40× objective, oil immersion; 250×250; bone marrow smear.
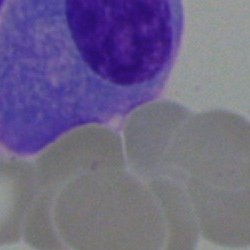
Cell = plasmacyte.